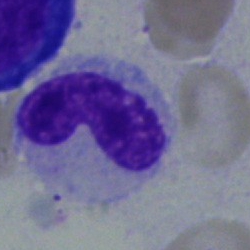 Classification — band neutrophil.